Bone marrow aspirate smear: 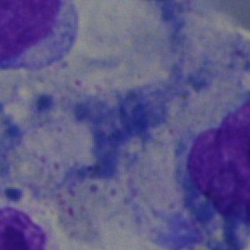
Specimen: bone marrow aspirate smear.
Cell type: artefact.